Bone marrow aspirate smear.
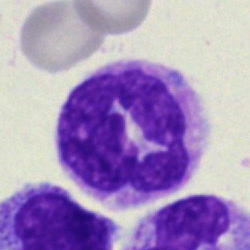Cell at the center identified as a polymorphonuclear neutrophil.